100× objective, oil immersion. Peripheral blood film — 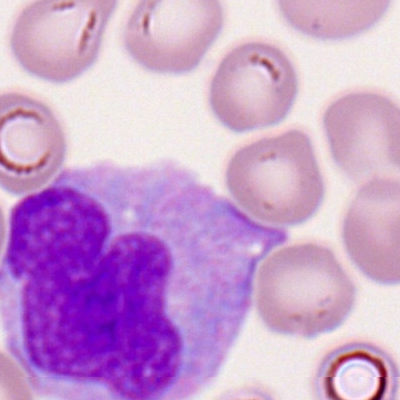 Q: What cell is this?
A: A monocyte.